MGG-stained; bone marrow smear — 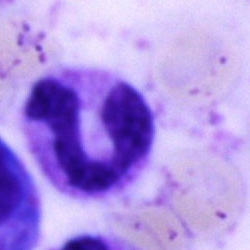

Polymorphonuclear neutrophil.